Bone marrow smear
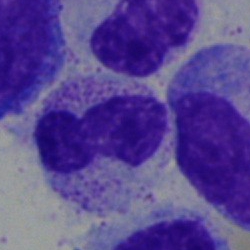 Classification: band-form neutrophil.